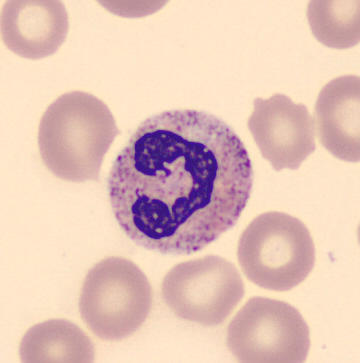Acquisition: CellaVision DM96; peripheral blood film.

Identified as a neutrophil (segmented).